Bone marrow smear — 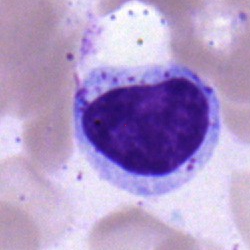The cell type is lymphocyte.